Bone marrow aspirate smear
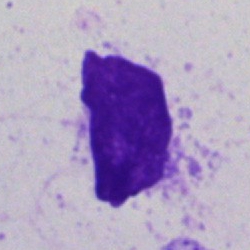

Showing an artifact.